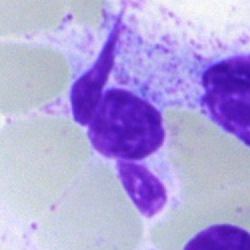 An artefact.